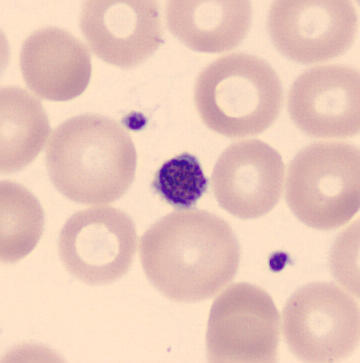 Preparation: Peripheral blood film. CellaVision DM96 digital cell image. Morphology → platelet.